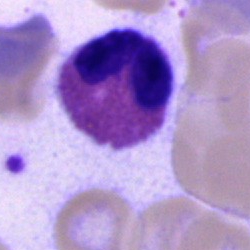

Classification = eosinophil.